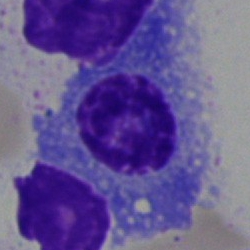 {"cell_type": "plasma cell"}